40× objective, oil immersion. Bone marrow smear — 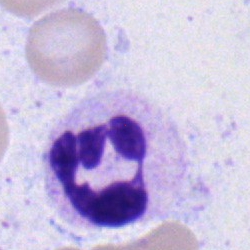Neutrophil (segmented).